Bone marrow aspirate smear · field centered on one cell.
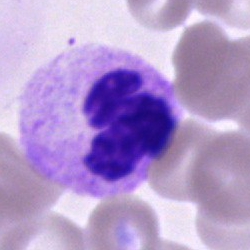

Q: Which cell type is shown here?
A: This is a polymorphonuclear neutrophil.